Bone marrow smear. Brightfield microscopy, 40× oil immersion. Cropped around one cell:
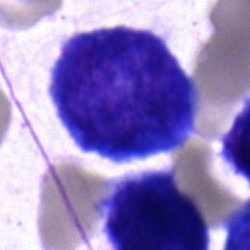Q: What cell is this?
A: It is a blast cell.